Bone marrow aspirate smear; cell of interest centered in the field.
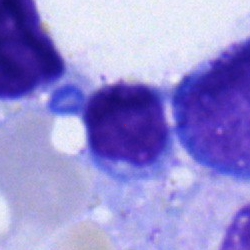

This is a lymphocyte.